Bone marrow aspirate smear:
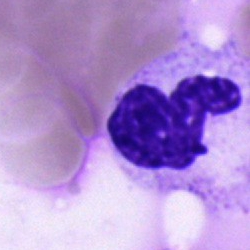 Specimen: bone marrow aspirate smear.
Classification: segmented neutrophil.